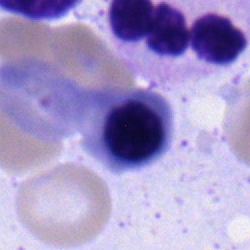

Classification — erythroblast.